Bone marrow aspirate smear
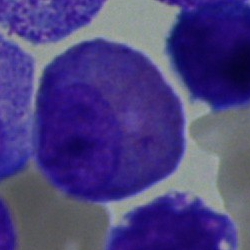
Showing an eosinophil.